Bone marrow smear.
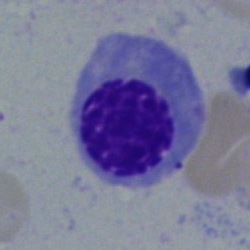
Q: Identify the cell.
A: Normoblast.